Bone marrow aspirate smear
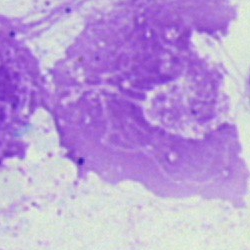Cell = artifact.